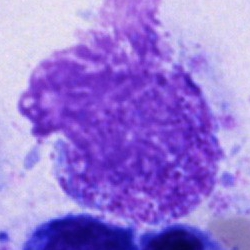Bone marrow aspirate smear, cell at the center — artifact.